Bone marrow smear · field centered on one cell · 40× objective, oil immersion: 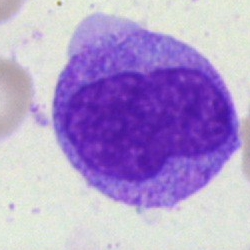 Cell — promyelocyte.